Bone marrow aspirate smear. May-Grünwald-Giemsa stain.
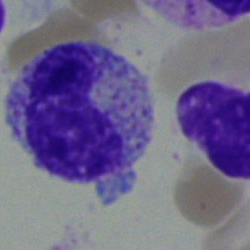
Cell type = metamyelocyte.